Cropped around one cell · bone marrow aspirate smear · 40× objective, oil immersion.
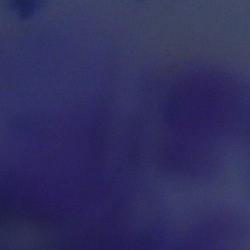
The morphological class is artefact.